Bone marrow smear; brightfield, 40× oil-immersion objective; MGG-stained — 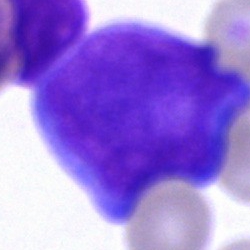Specimen: bone marrow smear.
Classification: blast.